Bone marrow aspirate smear. Cropped around one cell. May-Grünwald-Giemsa/Pappenheim stain:
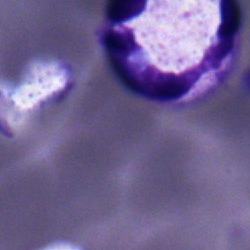 The cell shown is a neutrophil (segmented).